40× oil immersion; bone marrow smear.
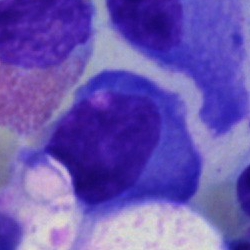

Specimen: bone marrow aspirate smear.
Cell: plasmacyte.